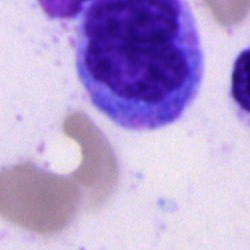
{"cell_type": "monocyte"}